Bone marrow aspirate smear — 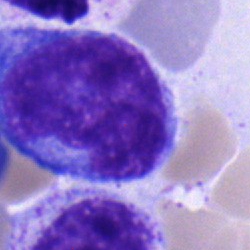
This is a monocyte.